Bone marrow smear:
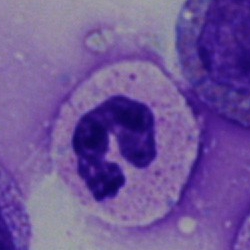This is a neutrophil (segmented).